May-Grünwald-Giemsa stain. Bone marrow smear.
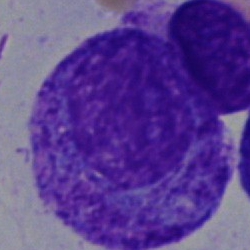 The cell shown is a progranulocyte.